MGG-stained; 250×250; bone marrow aspirate smear.
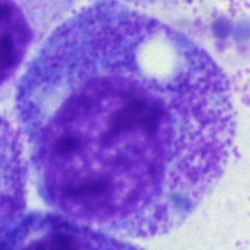 Cell: progranulocyte.